250 by 250 pixels. Bone marrow smear. Brightfield, 40× oil-immersion objective
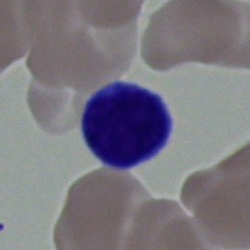Lymphocyte.